Bone marrow aspirate smear: 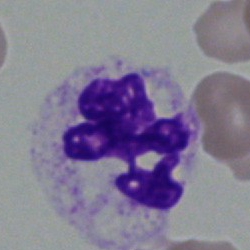
Morphology → polymorphonuclear neutrophil.